May-Grünwald-Giemsa stain; single-cell crop; bone marrow smear — 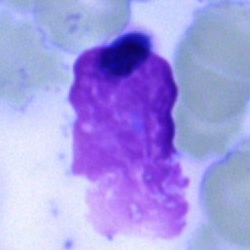 Q: What is shown here?
A: An artefact.